Bone marrow smear:
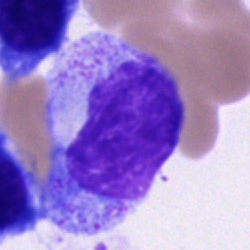

Progranulocyte.